Bone marrow smear: 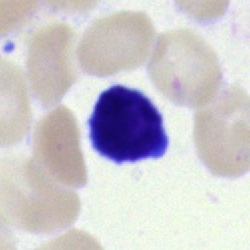Impression — lymphocyte.